Field centered on one cell. May-Grünwald-Giemsa/Pappenheim stain. Bone marrow aspirate smear.
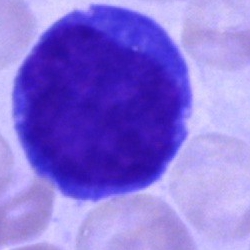 Cell at the center identified as a blast.